Bone marrow smear — 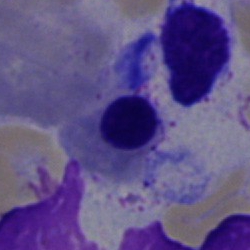
Specimen: bone marrow aspirate smear.
Cell type: normoblast.